Peripheral blood film
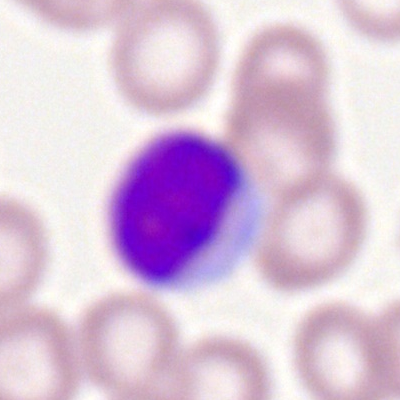
Q: What cell is this?
A: It is a lymphocyte.